MGG-stained; bone marrow smear; 40× objective, oil immersion.
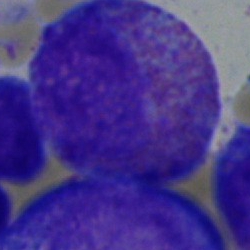Impression — eosinophil.